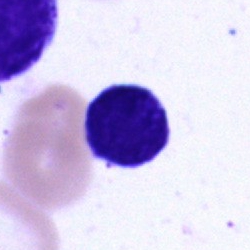 Specimen: bone marrow smear.
Cell type: lymphocyte.